Bone marrow aspirate smear.
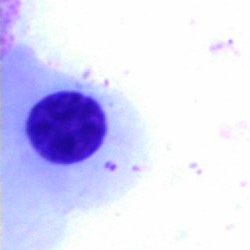Q: Identify the cell.
A: This is an erythroblast.